Cell of interest centered in the field. Bone marrow smear. 40× oil immersion — 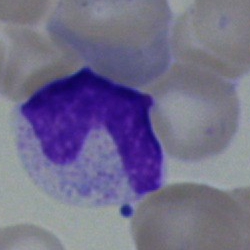Q: Which cell type is shown here?
A: Band neutrophil.